Bone marrow aspirate smear:
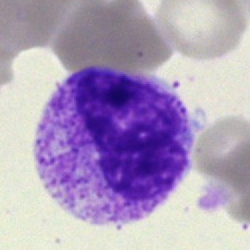Morphological class — band-form neutrophil.